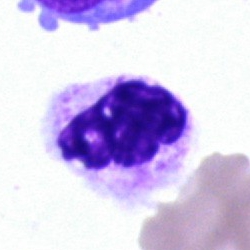

Cell type: polymorphonuclear neutrophil.